Bone marrow aspirate smear:
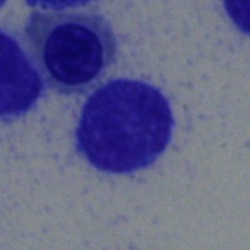The classification is lymphocyte.